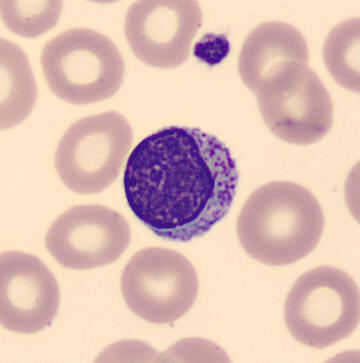

{"cell_type": "lymphocyte", "lineage": "lymphoid"}

Peripheral blood smear. Field centered on one cell. 360×363 px.